Bone marrow aspirate smear. Brightfield, 40× oil-immersion objective — 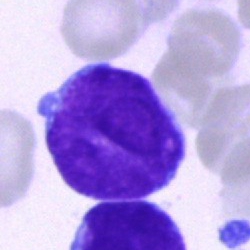

A blast.